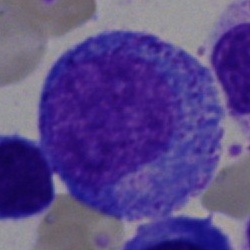
Cell at the center identified as a promyelocyte.